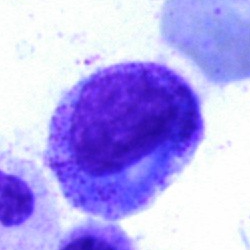A promyelocyte on a bone marrow smear.